Bone marrow smear · image size 250×250 · MGG-stained:
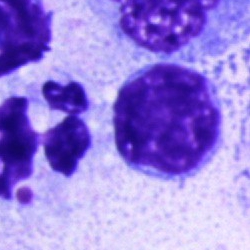 Morphological class = lymphocyte.